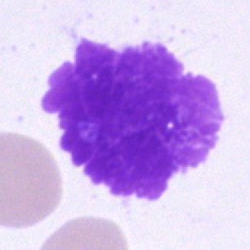
Impression — artifact.